Bone marrow smear:
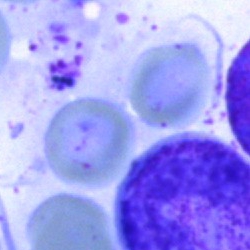

{"cell_type": "neutrophil (band)"}